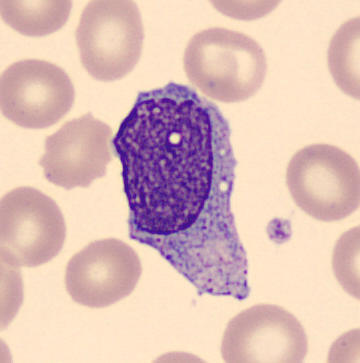
Morphological class = monocyte.

Preparation: Peripheral blood film.